Bone marrow smear — 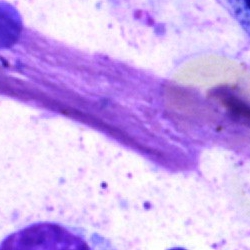
Cell = artifact.